May-Grünwald-Giemsa stain · bone marrow smear: 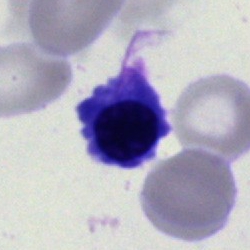
Morphology — erythroblast.